Pappenheim-stained; brightfield microscopy, 40× oil immersion; bone marrow aspirate smear: 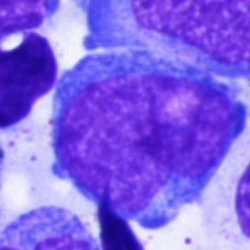 Morphology consistent with a blast.